Bone marrow smear · single-cell crop · 250×250 px.
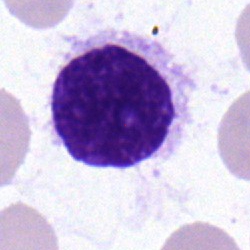 Q: Which cell type is shown here?
A: Lymphocyte.